Bone marrow smear:
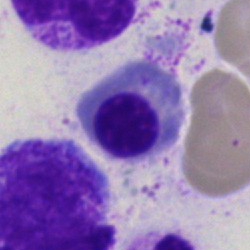

This is a nucleated red blood cell.